Cropped around one cell · brightfield microscopy, 40× oil immersion · bone marrow aspirate smear: 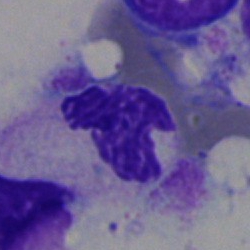
Morphology consistent with a segmented neutrophil.